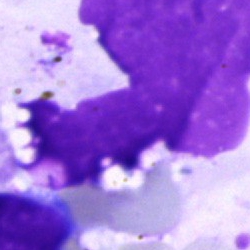 Cell at the center identified as an artefact.